Bone marrow smear: 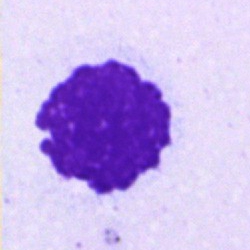
Q: What is shown here?
A: It is an artifact.